Bone marrow smear
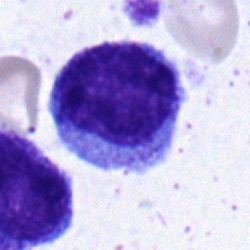

Morphology → myelocyte.